Bone marrow smear · 40× oil immersion:
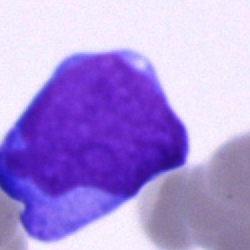
Blast cell.